May-Grünwald-Giemsa/Pappenheim stain · bone marrow aspirate smear · 40× objective, oil immersion — 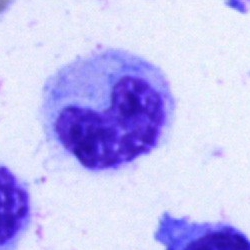The cell is band neutrophil.